Bone marrow smear. 40× objective, oil immersion. Cell of interest centered in the field.
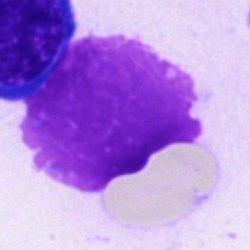 Q: What is shown here?
A: Artifact.